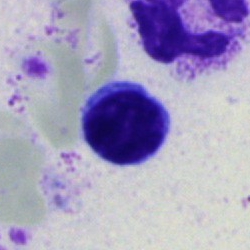

Bone marrow smear showing a lymphocyte.